250 by 250 pixels. Bone marrow smear: 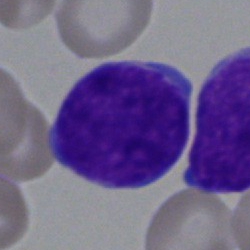Specimen: bone marrow smear.
Morphological class: blast.